Bone marrow aspirate smear; Pappenheim-stained: 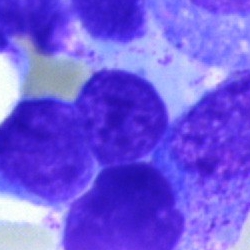 Morphology — lymphocyte.